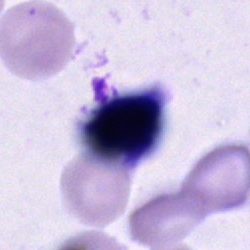Unidentifiable cell.